Bone marrow aspirate smear · Pappenheim-stained.
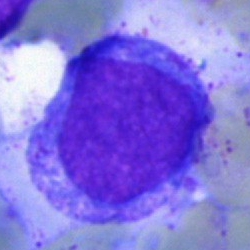Promyelocyte.